400×400 px · peripheral blood smear: 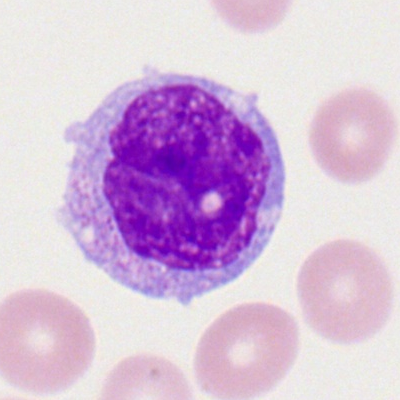
A monocyte.